Cropped around one cell. Bone marrow aspirate smear. 250×250 px: 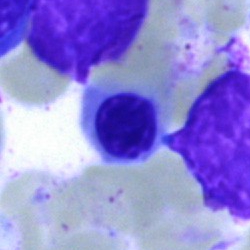

Specimen: bone marrow smear.
Classification: nucleated red cell.
Lineage: erythroid.